Bone marrow aspirate smear — 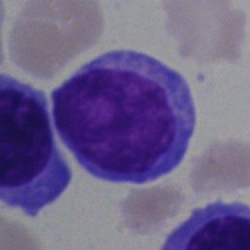

Cell type: blast.